Bone marrow smear
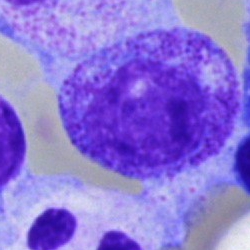Cell: myelocyte.